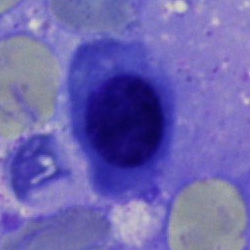Q: What is the morphological classification of this cell?
A: This is a normoblast.